Bone marrow aspirate smear: 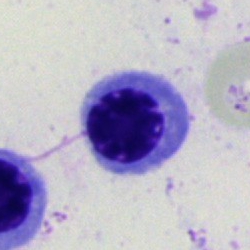
Normoblast.